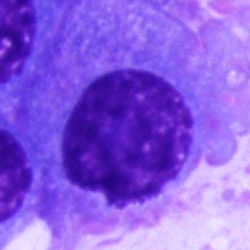 Q: Identify the cell.
A: This is a plasmacyte.